May-Grünwald-Giemsa/Pappenheim stain; bone marrow smear:
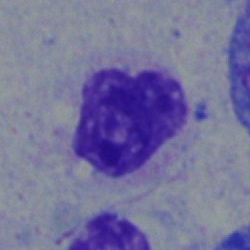Cell type: neutrophil (band).